Bone marrow aspirate smear; May-Grünwald-Giemsa/Pappenheim stain; cropped around one cell
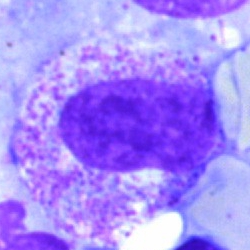

Cell = myelocyte.